Bone marrow smear — 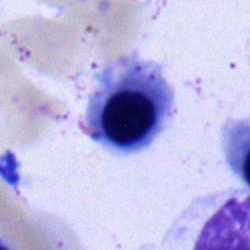 Q: What is the morphological classification of this cell?
A: Nucleated red blood cell.